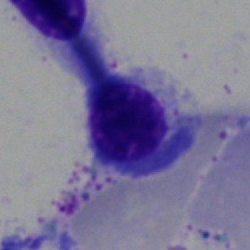 Bone marrow smear showing a normoblast.